Bone marrow aspirate smear — 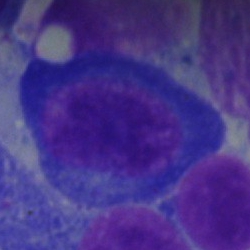 Morphological class — plasmacyte.